Bone marrow smear. Brightfield microscopy, 40× oil immersion. Pappenheim-stained — 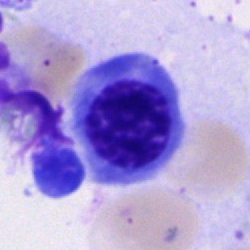

A nucleated red blood cell.